Bone marrow aspirate smear · Pappenheim-stained · 250×250.
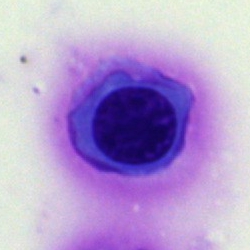Q: What cell is this?
A: This is a normoblast.